Bone marrow aspirate smear.
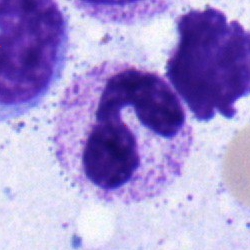 Classification = polymorphonuclear neutrophil.